250×250 px; bone marrow smear
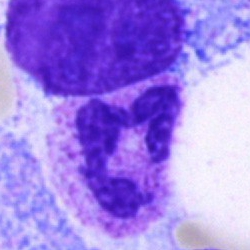The cell type is polymorphonuclear neutrophil.